Bone marrow aspirate smear · 250×250.
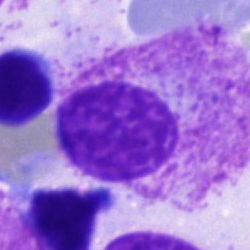 Q: What is shown here?
A: Cell not matching the other categories.